Bone marrow smear:
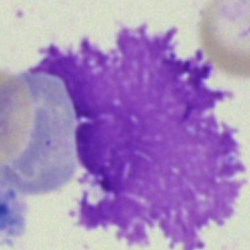Impression → artifact.